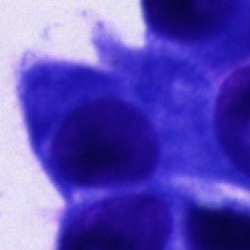

Q: What is shown here?
A: Other cell type.